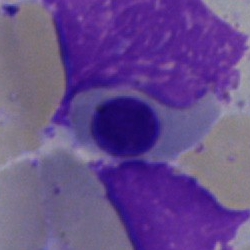
The cell type is normoblast.